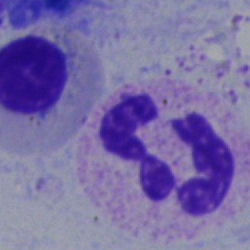 {"cell_type": "neutrophil (segmented)", "lineage": "myeloid"}